May-Grünwald-Giemsa stain · bone marrow aspirate smear: 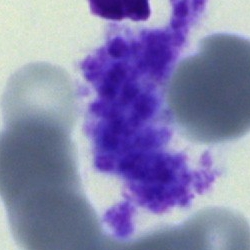 This is an other cell type.